Bone marrow aspirate smear
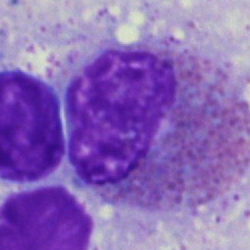
An eosinophilic granulocyte.